Brightfield microscopy, 40× oil immersion · bone marrow smear: 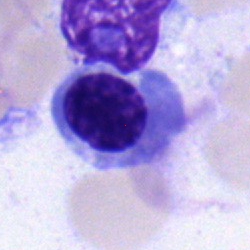

Morphological class — normoblast.